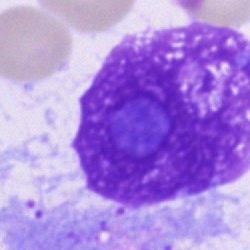Showing an artefact.